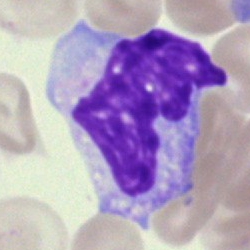Cell type: monocyte.